Bone marrow aspirate smear: 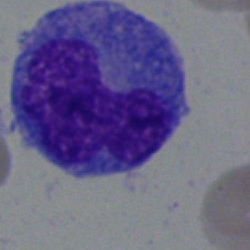
This is a blast.